Bone marrow smear — 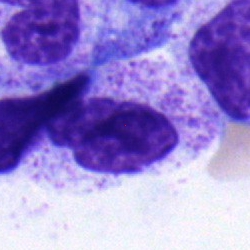Morphology consistent with a myelocyte.